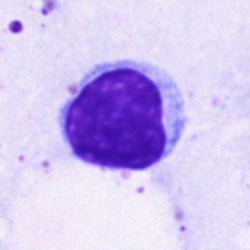
Bone marrow smear showing a lymphocyte.